Bone marrow smear.
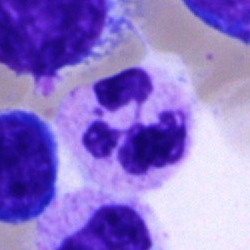
Q: What is shown here?
A: A neutrophil (segmented).